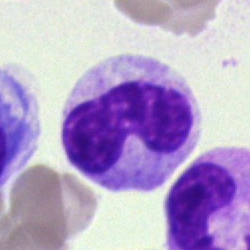
Bone marrow aspirate smear, cell at the center — band-form neutrophil.